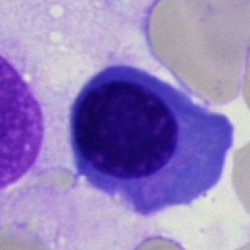 Impression → erythroblast.